Bone marrow aspirate smear; May-Grünwald-Giemsa/Pappenheim stain.
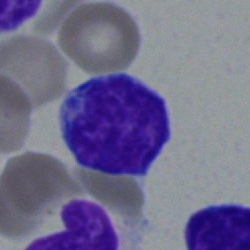 Specimen: bone marrow aspirate smear.
Morphological class: lymphocyte.
Lineage: lymphoid.